40× objective, oil immersion; bone marrow aspirate smear; cropped around one cell: 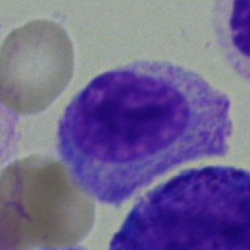 Cell at the center identified as a myelocyte.